Peripheral blood smear — 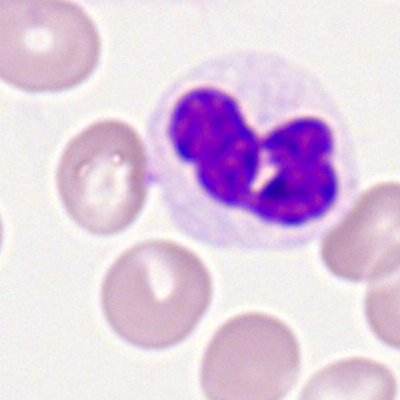Q: What cell is this?
A: It is a polymorphonuclear neutrophil.